40× oil immersion; bone marrow smear — 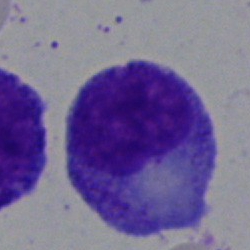
A progranulocyte.